Bone marrow smear
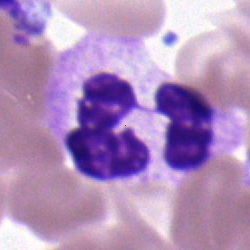 Showing a segmented neutrophil.